Bone marrow smear:
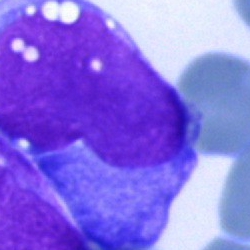
Cell type — blast cell.